250 by 250 pixels · bone marrow aspirate smear:
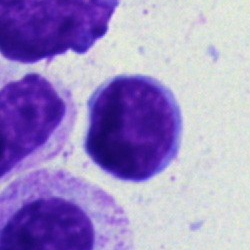

A lymphocyte.